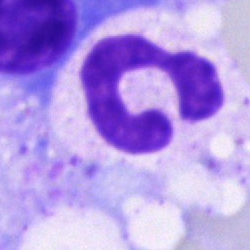Specimen: bone marrow smear.
Morphological class: polymorphonuclear neutrophil.
Lineage: myeloid.